Bone marrow smear — 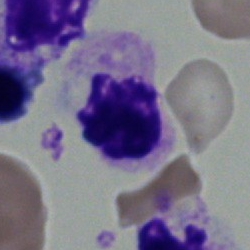 Morphological class: segmented neutrophil.